Bone marrow aspirate smear — 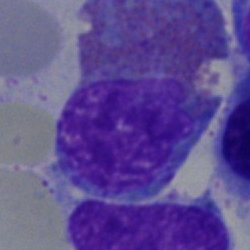

The cell type is eosinophilic granulocyte.